Pappenheim-stained. Bone marrow smear
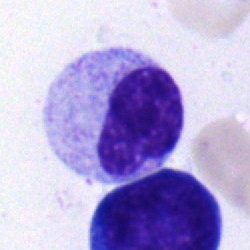
Myelocyte.